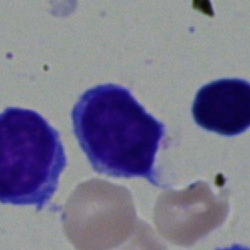
Lymphocyte.